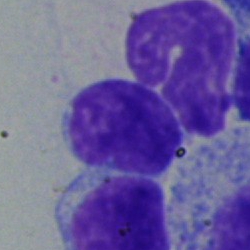 Specimen: bone marrow smear.
Morphological class: lymphocyte.
Lineage: lymphoid.